Bone marrow aspirate smear.
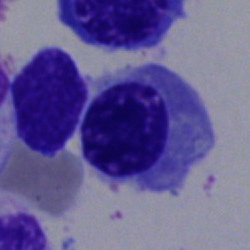

Q: What is shown here?
A: Nucleated red blood cell.